Brightfield, 40× oil-immersion objective · bone marrow aspirate smear: 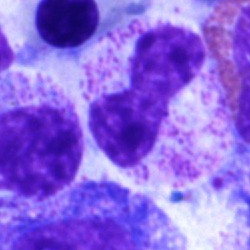
Morphology consistent with a stab cell.